Peripheral blood film. 400×400 px:
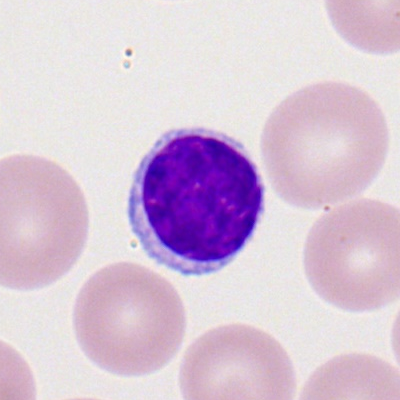
Showing a lymphocyte.